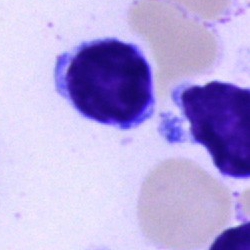A lymphocyte on a bone marrow smear.